Bone marrow smear. May-Grünwald-Giemsa stain. 40× objective, oil immersion:
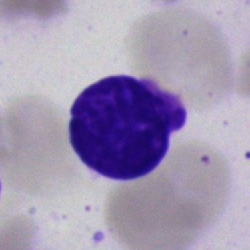Morphology — lymphocyte.